Bone marrow aspirate smear — 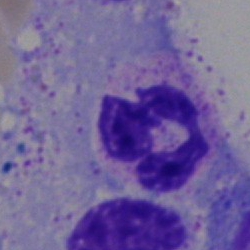
Q: Which cell type is shown here?
A: Polymorphonuclear neutrophil.